Bone marrow smear: 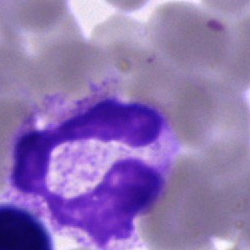

Specimen: bone marrow aspirate smear.
Morphological class: neutrophil (segmented).